Bone marrow smear; cropped around one cell
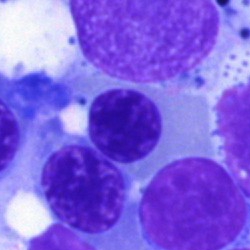

Cell type: nucleated red cell.